Bone marrow smear.
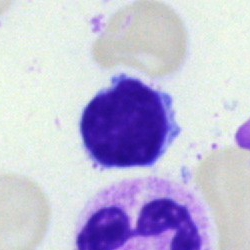Cell type — lymphocyte.